Peripheral blood smear.
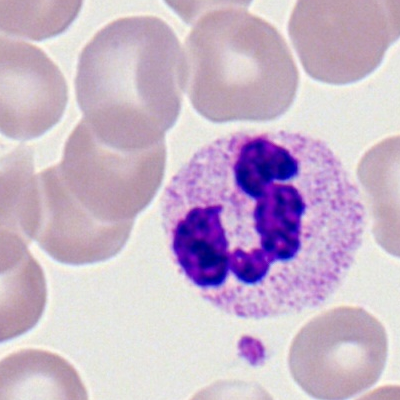Polymorphonuclear neutrophil.